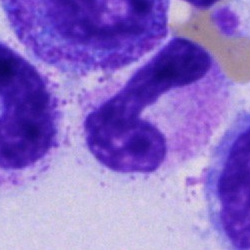

Q: What is shown here?
A: It is a band neutrophil.